Cropped around one cell. Bone marrow smear: 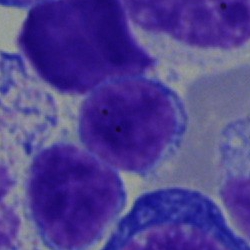Specimen: bone marrow aspirate smear.
Cell: lymphocyte.